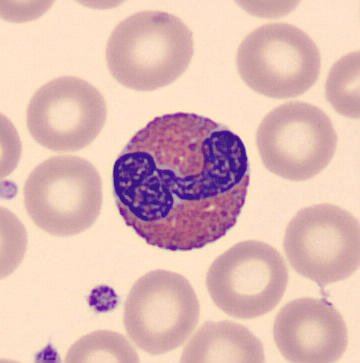

Cell at the center identified as an eosinophil. 360 by 363 pixels; automated cell imaging (CellaVision DM96); peripheral blood smear.